Bone marrow smear: 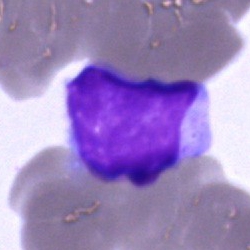

Lymphocyte.